Bone marrow aspirate smear · 40× objective, oil immersion:
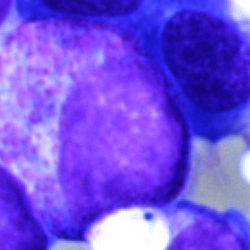
Specimen: bone marrow aspirate smear.
Classification: myelocyte.
Lineage: myeloid.